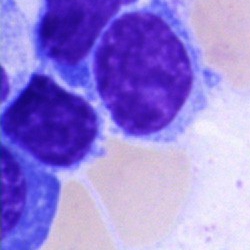Cell type = lymphocyte.